Bone marrow smear.
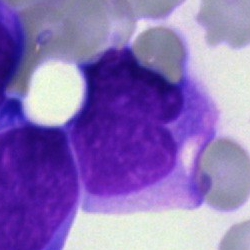

Morphology consistent with a blast.